Bone marrow smear: 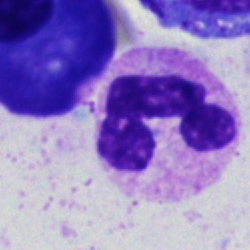Cell — segmented neutrophil.